250×250; bone marrow smear: 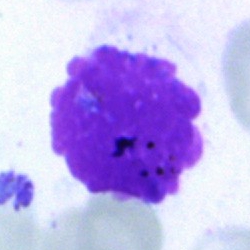

Q: What is shown here?
A: An artifact.